Field centered on one cell. Bone marrow aspirate smear.
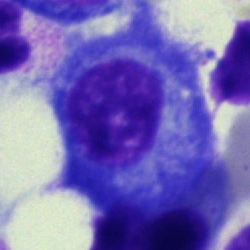
The cell type is plasmacyte.